Brightfield, 40× oil-immersion objective · bone marrow aspirate smear:
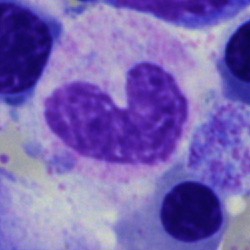Morphology consistent with a band neutrophil.